Bone marrow smear — 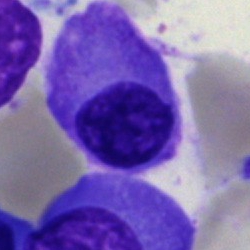

Q: What cell is this?
A: A plasma cell.